Bone marrow smear; cropped around one cell.
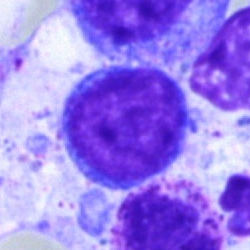

Specimen: bone marrow smear.
Cell type: blast cell.